Bone marrow smear: 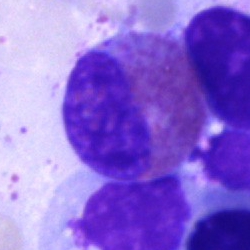
Cell type: eosinophil.